Bone marrow smear.
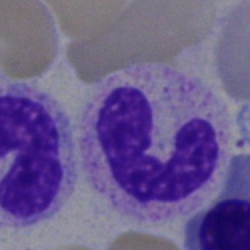

Specimen: bone marrow aspirate smear.
Morphological class: neutrophil (segmented).
Lineage: myeloid.